Bone marrow smear. Cropped around one cell. 250×250 px.
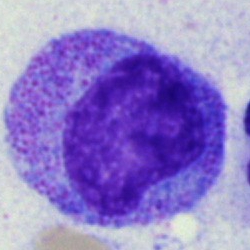 Cell type: promyelocyte.